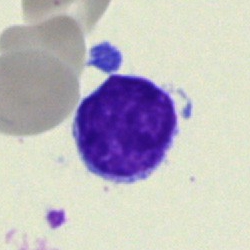

Q: What is the morphological classification of this cell?
A: Lymphocyte.